May-Grünwald-Giemsa stain; cell of interest centered in the field; bone marrow aspirate smear — 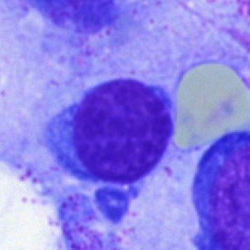Impression → lymphocyte.